Bone marrow aspirate smear.
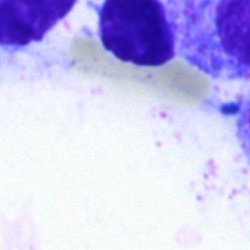
Q: What is shown here?
A: Artefact.